Peripheral blood smear:
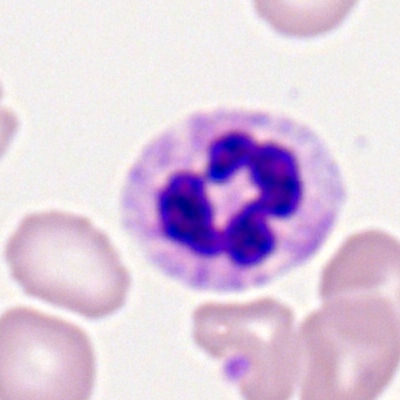

The cell is segmented neutrophil.